Bone marrow smear.
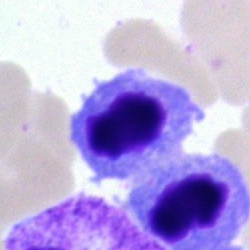Morphology → erythroblast.